Bone marrow aspirate smear · 40× oil immersion
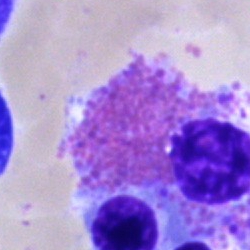
Morphology consistent with an eosinophil.